May-Grünwald-Giemsa/Pappenheim stain; bone marrow aspirate smear.
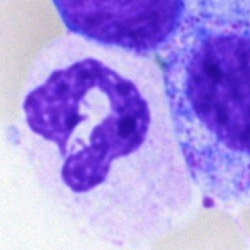Polymorphonuclear neutrophil.